Bone marrow smear
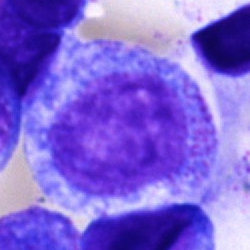 A promyelocyte.